Bone marrow aspirate smear: 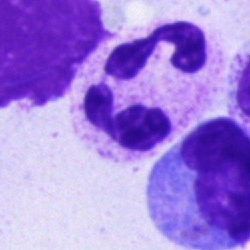

Cell — segmented neutrophil.